Bone marrow aspirate smear. 250×250.
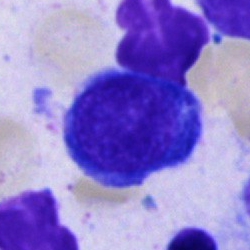

Q: What cell is this?
A: Nucleated red cell.